Bone marrow smear; single-cell crop.
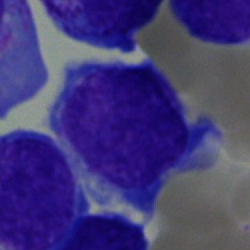 Classification — blast cell.